Bone marrow smear.
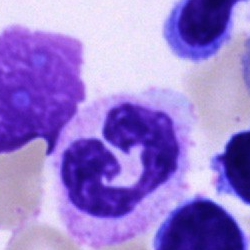

Q: What type of cell is this?
A: This is a neutrophil (segmented).